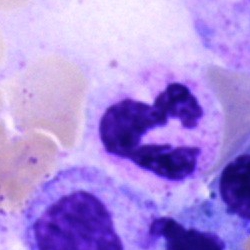

Specimen: bone marrow aspirate smear.
Cell type: polymorphonuclear neutrophil.
Lineage: myeloid.